Image size 400×400; Romanowsky stain; peripheral blood smear.
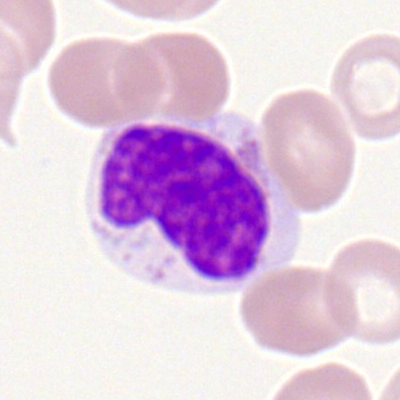

Polymorphonuclear neutrophil.